Bone marrow smear.
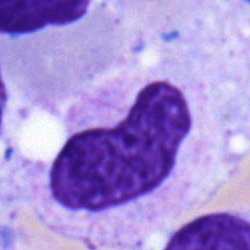
Specimen: bone marrow aspirate smear.
Cell: band-form neutrophil.